Bone marrow aspirate smear. May-Grünwald-Giemsa/Pappenheim stain. 40× oil immersion: 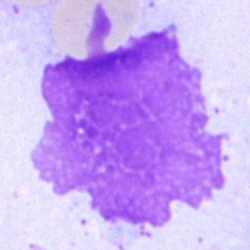This is an artifact.